Bone marrow smear. 40× oil immersion
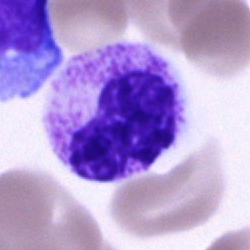

Morphology → polymorphonuclear neutrophil.